Bone marrow aspirate smear — 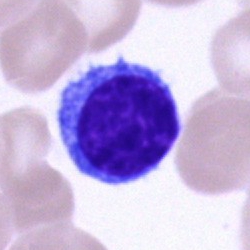
This is a lymphocyte.